MGG-stained · bone marrow aspirate smear.
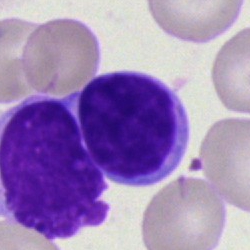
Lymphocyte.